Peripheral blood smear — 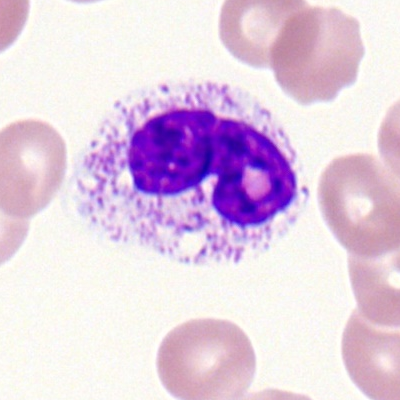Morphological class — segmented neutrophil.